Bone marrow smear · May-Grünwald-Giemsa stain.
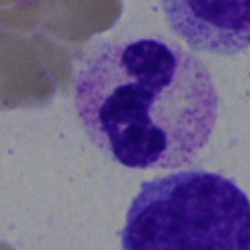

The classification is neutrophil (segmented).